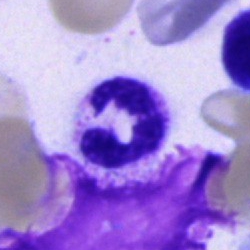

{"cell_type": "polymorphonuclear neutrophil", "lineage": "myeloid"}